Bone marrow smear; May-Grünwald-Giemsa/Pappenheim stain; 250×250
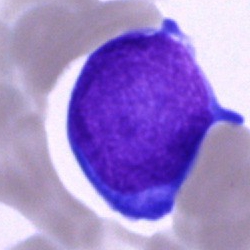
Specimen: bone marrow aspirate smear.
Cell type: blast cell.